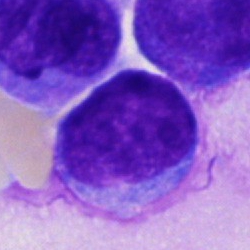 The cell shown is a blast.